Bone marrow aspirate smear.
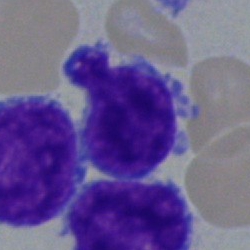

{"cell_type": "blast"}